Bone marrow smear.
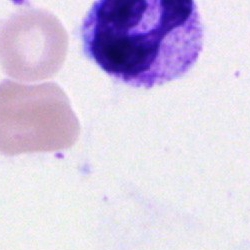
Q: What cell is this?
A: A segmented neutrophil.